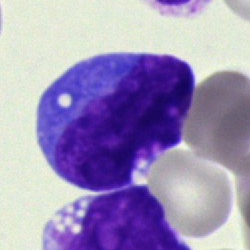Cell = blast.